Bone marrow aspirate smear — 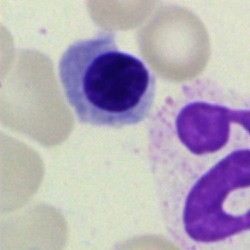 Impression — erythroblast.